Bone marrow smear. May-Grünwald-Giemsa/Pappenheim stain
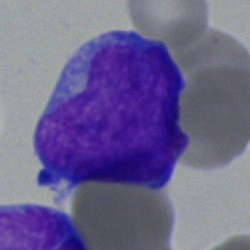Showing a blast cell.